250×250. Bone marrow smear
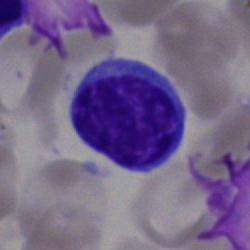

A lymphocyte.